Single-cell crop; bone marrow aspirate smear.
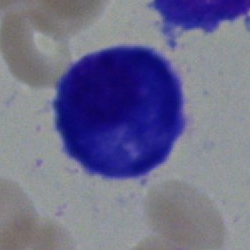The cell type is plasmacyte.